Bone marrow aspirate smear.
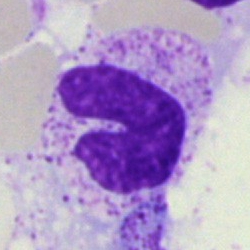Impression — artifact.